MGG-stained; bone marrow aspirate smear — 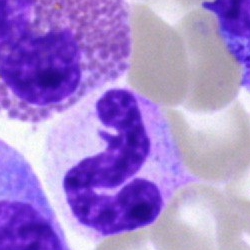

Impression → segmented neutrophil.